Brightfield microscopy, 40× oil immersion; bone marrow smear.
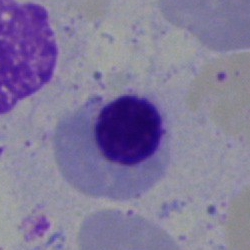

This is a nucleated red blood cell.